Bone marrow smear:
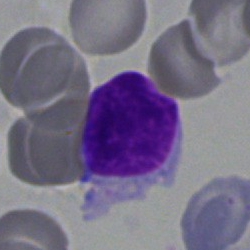
Cell at the center identified as a lymphocyte.